Bone marrow aspirate smear: 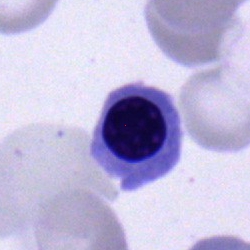 {"cell_type": "nucleated red cell", "lineage": "erythroid"}